250×250 px · bone marrow aspirate smear · MGG-stained
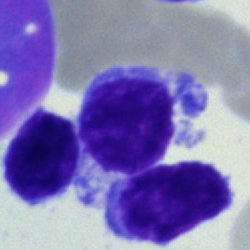

{"cell_type": "lymphocyte", "lineage": "lymphoid"}